Bone marrow smear: 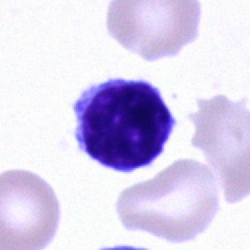 Q: What is the morphological classification of this cell?
A: This is a lymphocyte.